Bone marrow smear. Image size 250×250
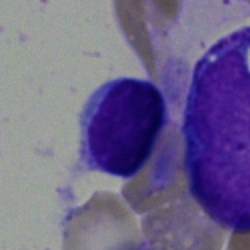 Q: What type of cell is this?
A: This is a lymphocyte.